Bone marrow smear — 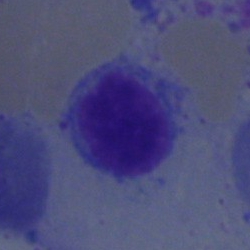

Lymphocyte.